Bone marrow smear
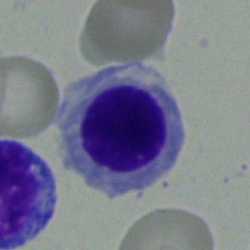 Morphological class = normoblast.